Brightfield, 40× oil-immersion objective · bone marrow aspirate smear:
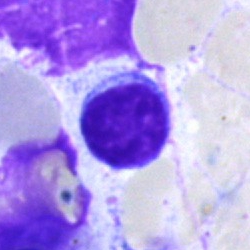

Morphology → lymphocyte.